Cropped around one cell · bone marrow aspirate smear · brightfield, 40× oil-immersion objective: 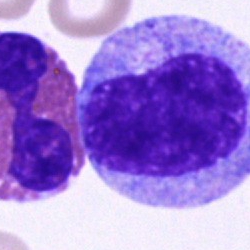This is a promyelocyte.